May-Grünwald-Giemsa-stained. Peripheral blood film. 360×363 px.
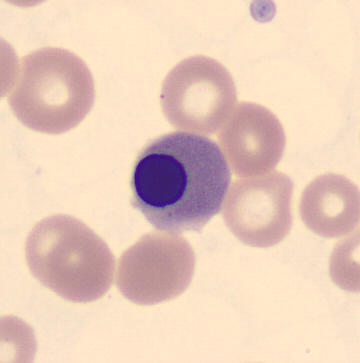
Nucleated red blood cell.